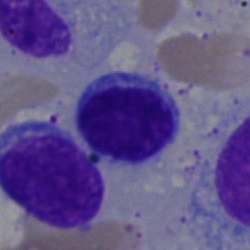

Q: What is the morphological classification of this cell?
A: A lymphocyte.